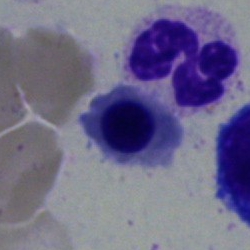

Bone marrow smear showing a nucleated red cell.